Bone marrow smear — 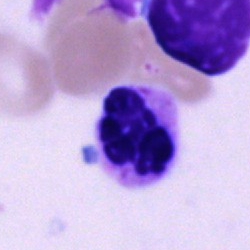

Specimen: bone marrow aspirate smear.
Morphological class: segmented neutrophil.
Lineage: myeloid.